Pappenheim-stained · bone marrow smear.
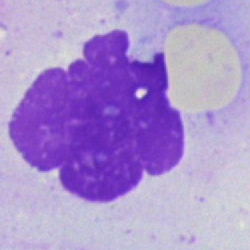 Specimen: bone marrow smear.
Cell type: artefact.